Cropped around one cell. Bone marrow aspirate smear — 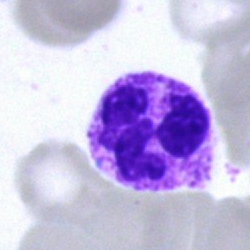 Classification — neutrophil (segmented).